Bone marrow aspirate smear:
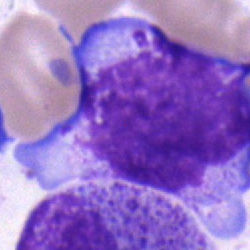 Q: What cell is this?
A: A blast.